Bone marrow aspirate smear
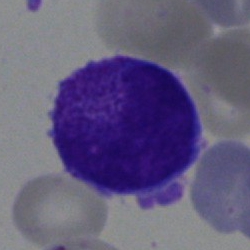 The classification is blast.